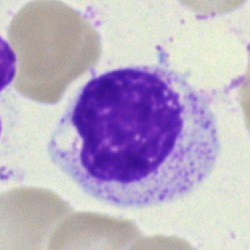

Q: What is shown here?
A: A myelocyte.